Bone marrow aspirate smear — 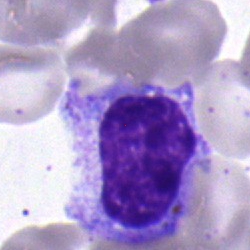 Impression → metamyelocyte.